Bone marrow aspirate smear:
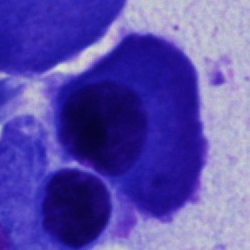Morphology consistent with a plasma cell.